Bone marrow smear.
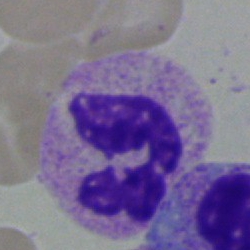 Specimen: bone marrow aspirate smear.
Cell type: basophilic granulocyte.
Lineage: myeloid.